Bone marrow aspirate smear:
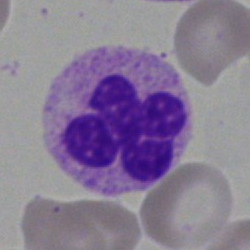The morphological class is neutrophil (segmented).